Peripheral blood smear: 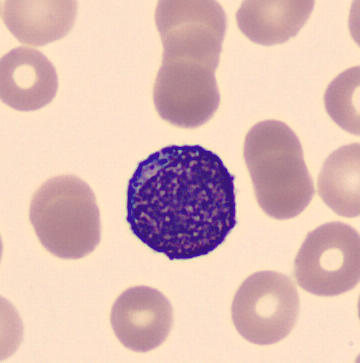
Identified as a progranulocyte.